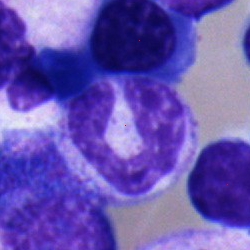

Q: What is shown here?
A: Neutrophil (segmented).